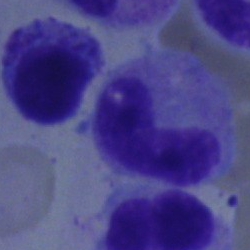

A neutrophil (band).